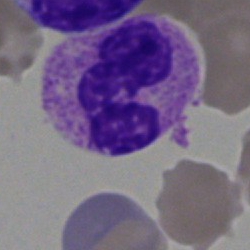

Specimen: bone marrow smear.
Morphological class: segmented neutrophil.
Lineage: myeloid.